Bone marrow smear; May-Grünwald-Giemsa/Pappenheim stain — 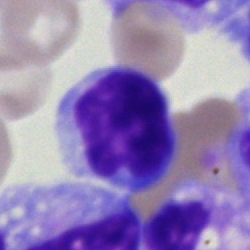 Q: Identify the cell.
A: This is a lymphocyte.